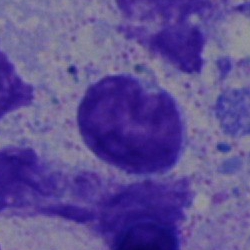 Specimen: bone marrow aspirate smear.
Cell type: lymphocyte.
Lineage: lymphoid.